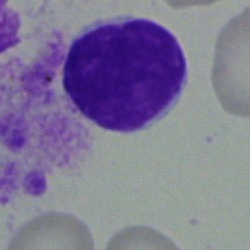
Cell at the center identified as a lymphocyte.